Bone marrow smear
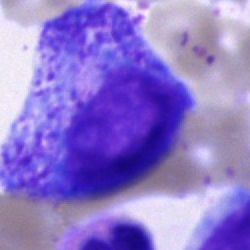
Q: What is shown here?
A: It is a progranulocyte.